Single-cell crop; brightfield microscopy, 40× oil immersion; bone marrow smear: 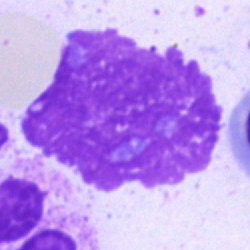 This is an artifact.